Peripheral blood smear
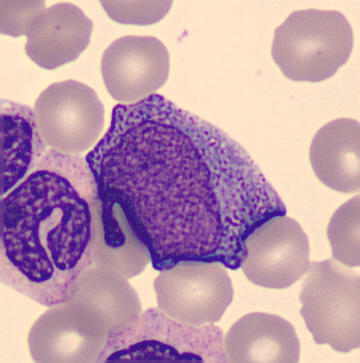 Specimen: peripheral blood smear.
Classification: progranulocyte.
Lineage: myeloid.